250×250 px; bone marrow smear:
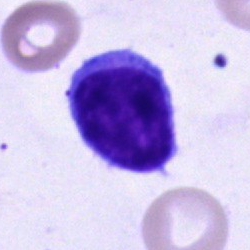 Specimen: bone marrow smear.
Cell type: lymphocyte.